Bone marrow aspirate smear · Pappenheim-stained — 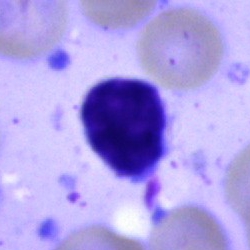
Q: What is shown here?
A: It is a lymphocyte.